Bone marrow smear.
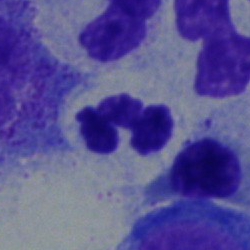

A segmented neutrophil.